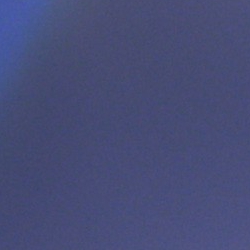

Classification = artefact.